Image size 250×250; bone marrow smear:
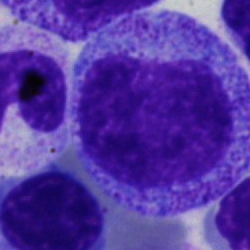 Specimen: bone marrow smear.
Classification: promyelocyte.
Lineage: myeloid.